400×400 px · 100× objective, oil immersion · peripheral blood smear: 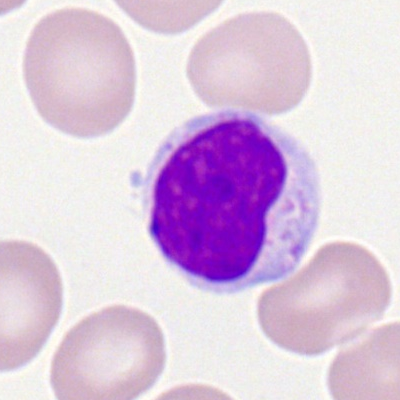Impression → lymphocyte.